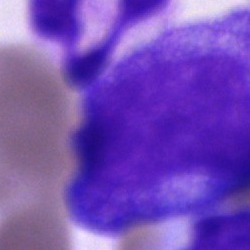 Morphological class: progranulocyte.